May-Grünwald-Giemsa stain · bone marrow smear · single-cell crop: 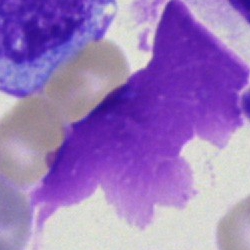
{"cell_type": "artefact"}